Field centered on one cell; image size 250×250; bone marrow aspirate smear.
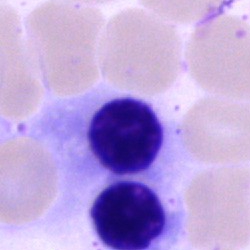
Cell — normoblast.